Bone marrow aspirate smear. 250×250 — 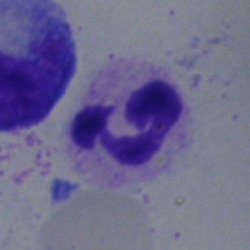Showing a neutrophil (segmented).